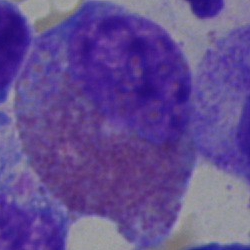 An eosinophilic granulocyte.